Bone marrow aspirate smear
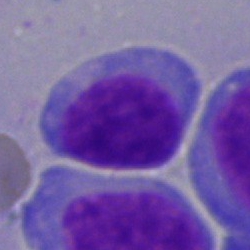Morphology consistent with a blast.